40× oil immersion · 250×250 px · bone marrow aspirate smear:
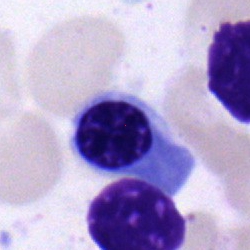 Specimen: bone marrow smear.
Classification: nucleated red blood cell.